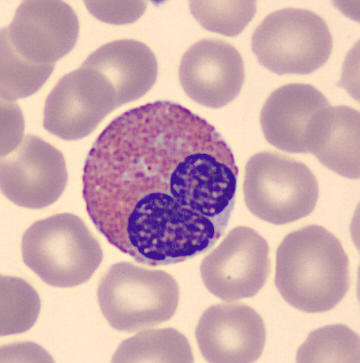

Image: Peripheral blood smear. Cell type — eosinophilic granulocyte.